Bone marrow smear; brightfield microscopy, 40× oil immersion; 250 by 250 pixels
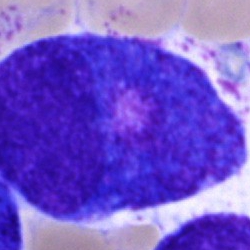
Q: What is shown here?
A: A promyelocyte.